Bone marrow smear.
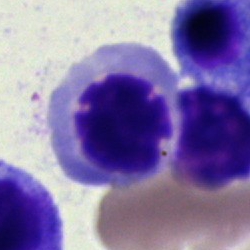 The morphological class is basophil.